Bone marrow aspirate smear.
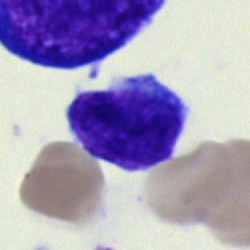Morphology consistent with a lymphocyte.